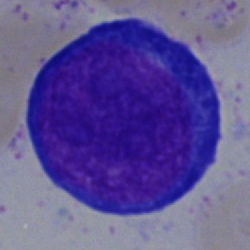
Cell — proerythroblast.